Bone marrow smear.
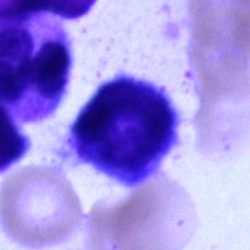 Morphology — artifact.